Bone marrow aspirate smear
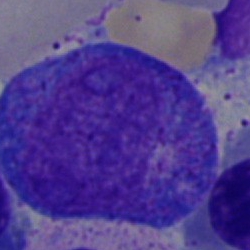 Q: Identify the cell.
A: Progranulocyte.